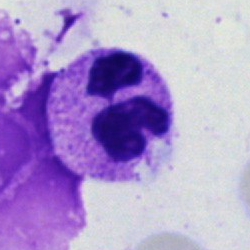

Specimen: bone marrow smear.
Cell type: segmented neutrophil.